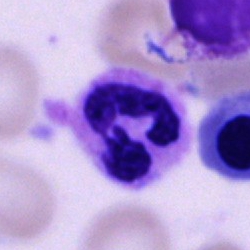
Cell at the center identified as a neutrophil (segmented).